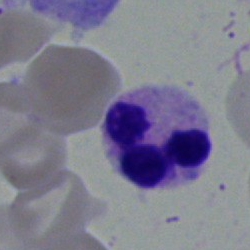
Cell type = segmented neutrophil.